250×250 px; bone marrow smear.
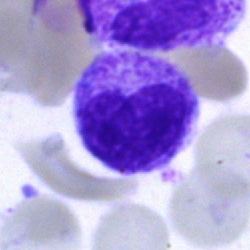Q: What is the morphological classification of this cell?
A: It is a metamyelocyte.